May-Grünwald-Giemsa stain; 40× oil immersion; bone marrow aspirate smear.
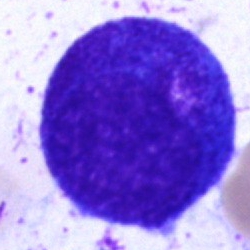Promyelocyte.